Bone marrow smear. May-Grünwald-Giemsa/Pappenheim stain
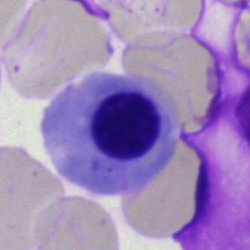
The morphological class is erythroblast.